Bone marrow smear:
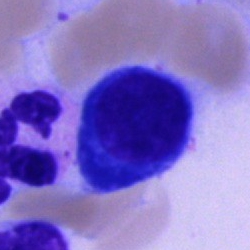 Morphological class — plasma cell.